Bone marrow smear:
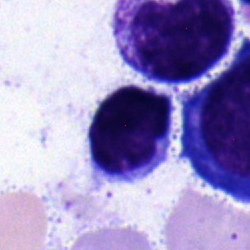
Morphological class = lymphocyte.